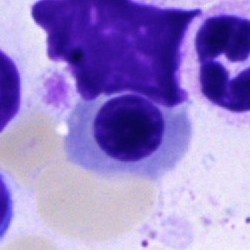

Morphology — normoblast.